Bone marrow aspirate smear
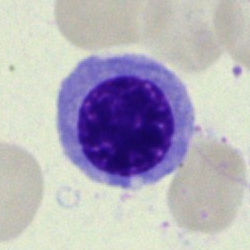 Q: What is the morphological classification of this cell?
A: A nucleated red cell.